May-Grünwald-Giemsa/Pappenheim stain; bone marrow smear; brightfield microscopy, 40× oil immersion — 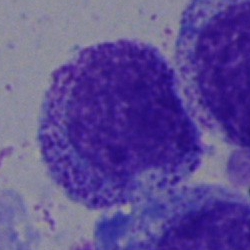

{"cell_type": "myelocyte"}